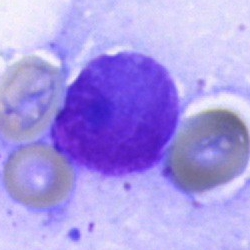 Impression → artifact.